Bone marrow aspirate smear · 250 by 250 pixels.
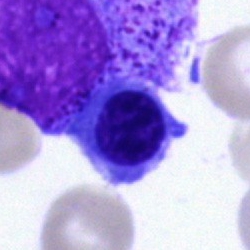Specimen: bone marrow smear.
Morphological class: nucleated red blood cell.